Bone marrow smear · May-Grünwald-Giemsa stain.
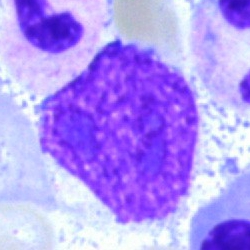
Showing an artefact.